Single-cell crop; bone marrow aspirate smear: 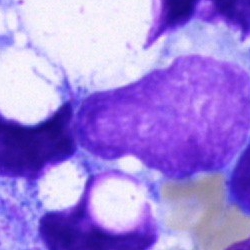

Impression → blast cell.